Bone marrow aspirate smear. Brightfield, 40× oil-immersion objective:
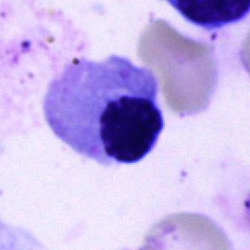 Morphological class = erythroblast.